Bone marrow smear:
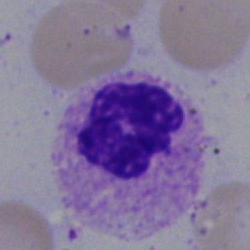
Impression → neutrophil (segmented).